Bone marrow aspirate smear · brightfield, 40× oil-immersion objective: 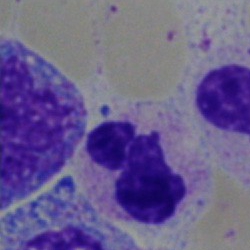 Specimen: bone marrow aspirate smear.
Cell: segmented neutrophil.
Lineage: myeloid.